Bone marrow aspirate smear; single-cell crop: 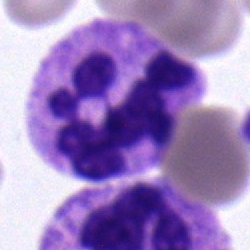

{"cell_type": "polymorphonuclear neutrophil"}